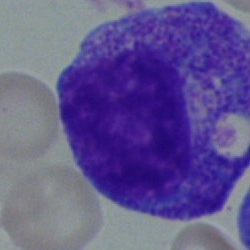

The cell is progranulocyte.